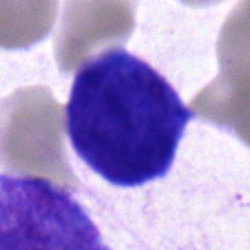
Classification = blast cell.